Bone marrow smear.
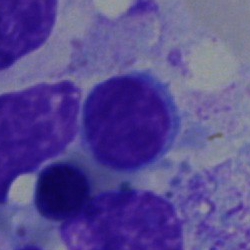

Cell type — lymphocyte.